Bone marrow aspirate smear. Cropped around one cell — 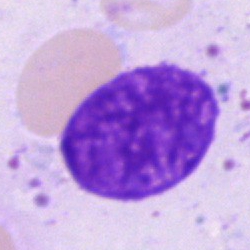
Impression → artefact.